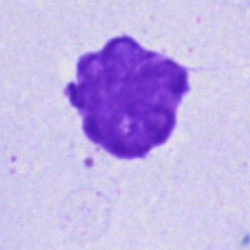 The cell type is artifact.